Bone marrow aspirate smear — 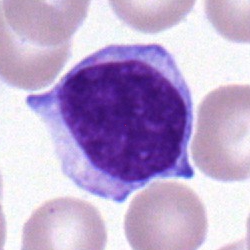

Cell — lymphocyte.